Peripheral blood smear. 400×400 px.
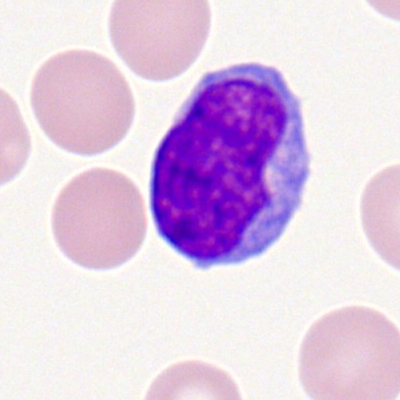

This is a lymphocyte.